250×250 · bone marrow smear: 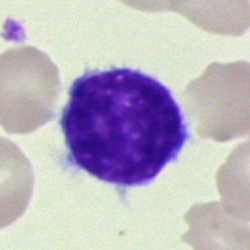

The cell shown is a lymphocyte.